Bone marrow aspirate smear
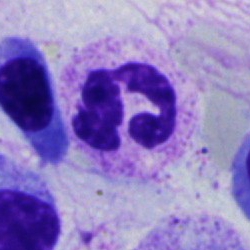

{"cell_type": "segmented neutrophil", "lineage": "myeloid"}